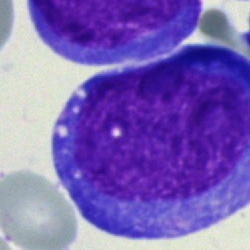
A blast on a bone marrow smear.